Peripheral blood smear. 400 by 400 pixels
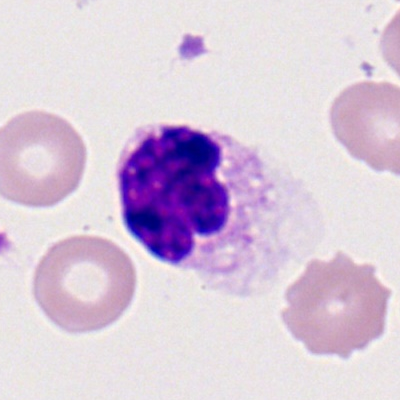The cell shown is a polymorphonuclear neutrophil.